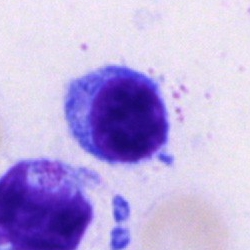

Showing a lymphocyte.